Brightfield, 40× oil-immersion objective. Bone marrow aspirate smear. Pappenheim-stained:
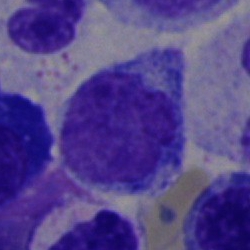

{"cell_type": "lymphocyte"}